May-Grünwald-Giemsa stain · bone marrow aspirate smear — 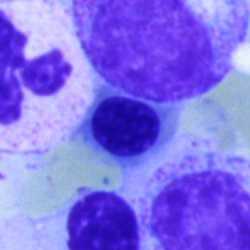This is an erythroblast.